Bone marrow smear — 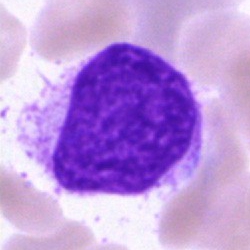
Morphological class = artifact.